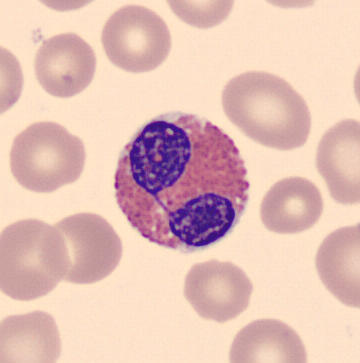

The morphological class is eosinophilic granulocyte.